Bone marrow aspirate smear · brightfield, 40× oil-immersion objective.
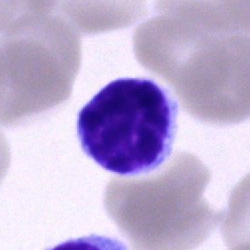 Impression → lymphocyte.